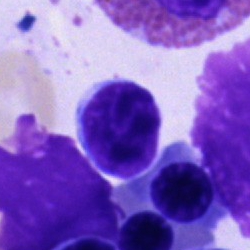Specimen: bone marrow aspirate smear.
Classification: lymphocyte.
Lineage: lymphoid.